40× oil immersion; bone marrow smear.
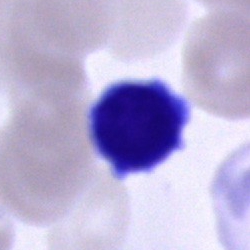 Classification = lymphocyte.